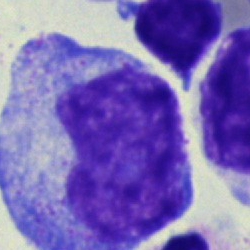

Promyelocyte.